Bone marrow aspirate smear. 250×250 px. May-Grünwald-Giemsa/Pappenheim stain:
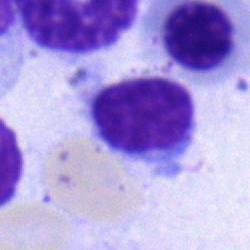 This is a lymphocyte.